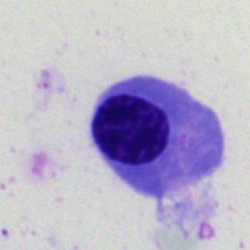

A nucleated red blood cell.